Bone marrow aspirate smear · May-Grünwald-Giemsa/Pappenheim stain — 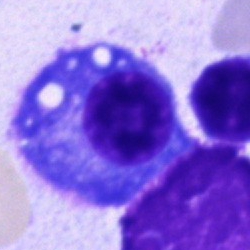Q: What is shown here?
A: Plasmacyte.